Bone marrow smear · 40× objective, oil immersion: 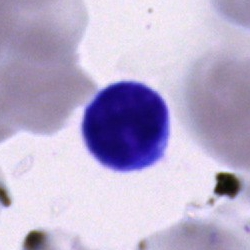Q: What is shown here?
A: This is an unidentifiable cell.